Bone marrow aspirate smear.
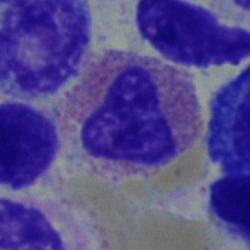
Eosinophilic granulocyte.